Bone marrow smear — 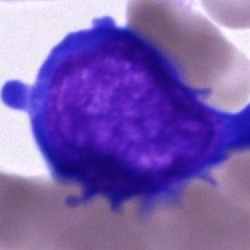Showing a proerythroblast.